250×250 · bone marrow aspirate smear.
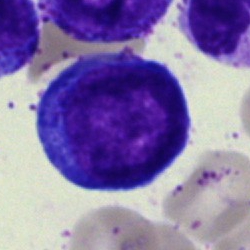 Q: What type of cell is this?
A: It is a pronormoblast.